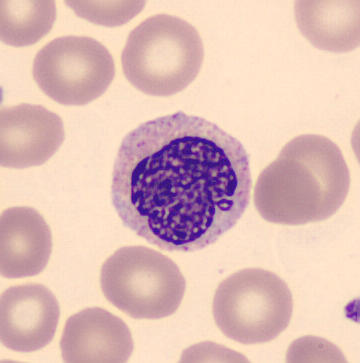Image: Peripheral blood smear.

Morphology — metamyelocyte.